Bone marrow smear. MGG-stained — 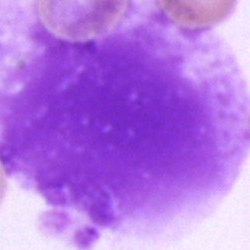
Q: What is shown here?
A: It is an artefact.